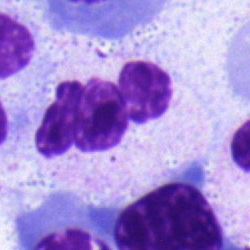 The classification is segmented neutrophil.